250×250 · bone marrow aspirate smear
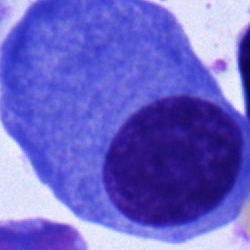 A nucleated red blood cell.